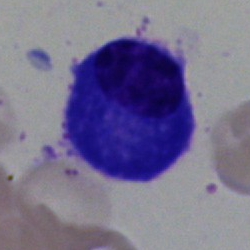
Q: What is the morphological classification of this cell?
A: This is a plasma cell.